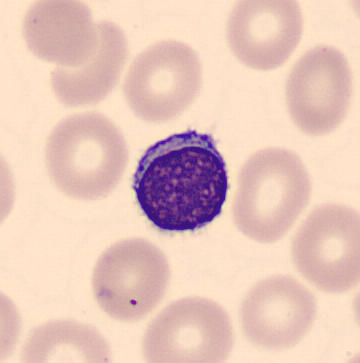
Acquisition: Peripheral blood smear.
Morphology consistent with a lymphocyte.